Bone marrow aspirate smear. Brightfield, 40× oil-immersion objective: 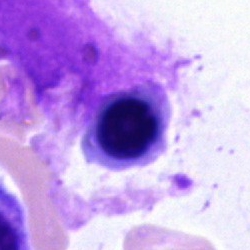 Q: What cell is this?
A: This is a normoblast.